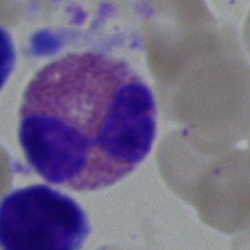

Specimen: bone marrow aspirate smear.
Cell type: eosinophilic granulocyte.
Lineage: myeloid.